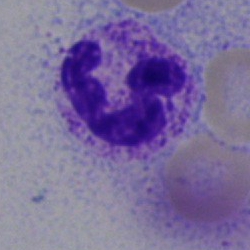

Classification = polymorphonuclear neutrophil.